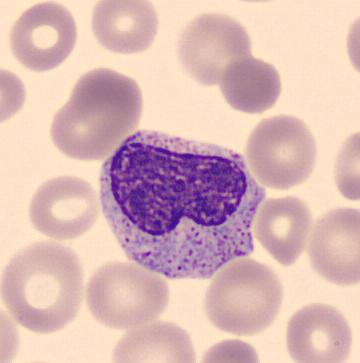

Acquisition: MGG stain; single-cell crop; peripheral blood film.
Morphology consistent with a metamyelocyte.